Bone marrow smear; cropped around one cell
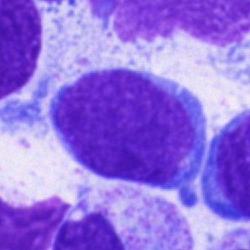
Specimen: bone marrow aspirate smear.
Cell type: blast cell.